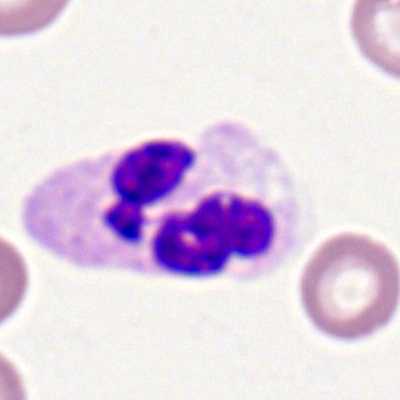

A neutrophil (segmented) on a peripheral blood smear.